Bone marrow smear — 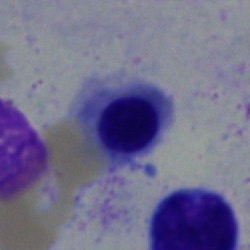
The cell type is erythroblast.